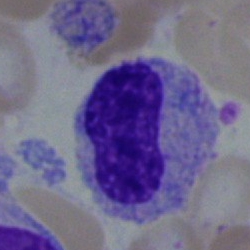Morphological class: metamyelocyte.